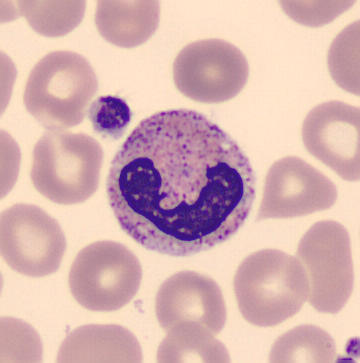The cell type is neutrophil (band). Peripheral blood smear.